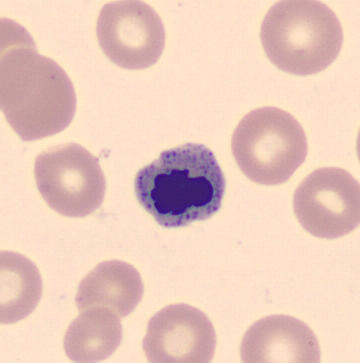

Morphological class — erythroblast.

Peripheral blood smear. Image size 360×363. Automated cell imaging (CellaVision DM96).